Bone marrow aspirate smear: 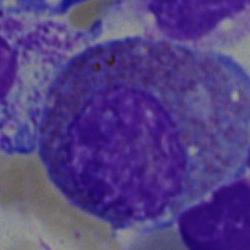The cell type is eosinophil.